Bone marrow aspirate smear:
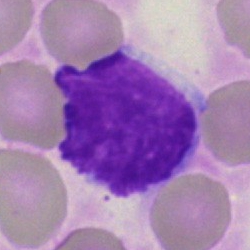

An artifact.